Peripheral blood smear:
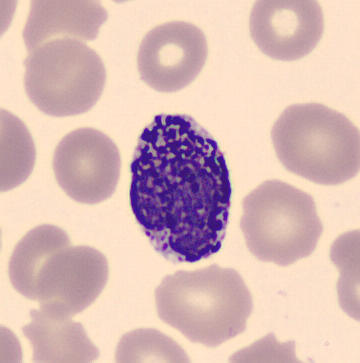
{"cell_type": "basophilic granulocyte", "lineage": "myeloid"}